Brightfield microscopy, 40× oil immersion; bone marrow smear — 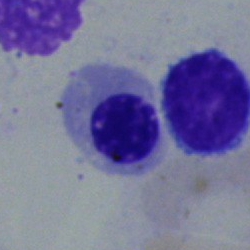

A normoblast.